Bone marrow smear — 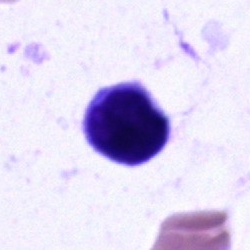
A lymphocyte.